Bone marrow smear; May-Grünwald-Giemsa/Pappenheim stain
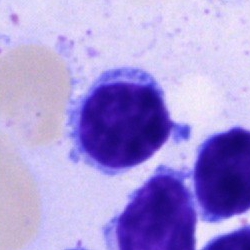
Q: Identify the cell.
A: A lymphocyte.